MGG-stained. Bone marrow smear — 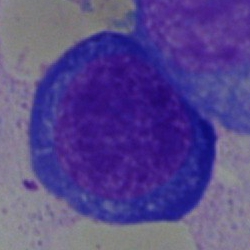
The cell shown is a metamyelocyte.